Bone marrow aspirate smear
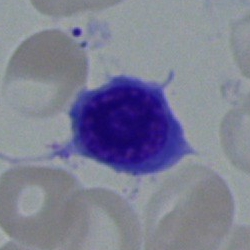 Impression — lymphocyte.